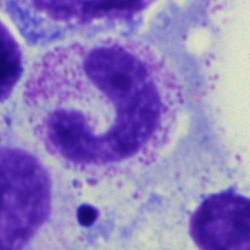

The cell is band neutrophil.